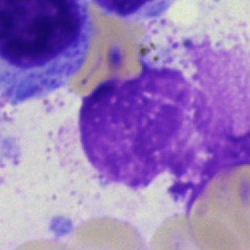
{"cell_type": "artifact"}